Bone marrow aspirate smear · May-Grünwald-Giemsa stain · field centered on one cell — 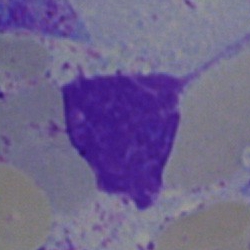This is an artefact.